Peripheral blood film · cropped around one cell.
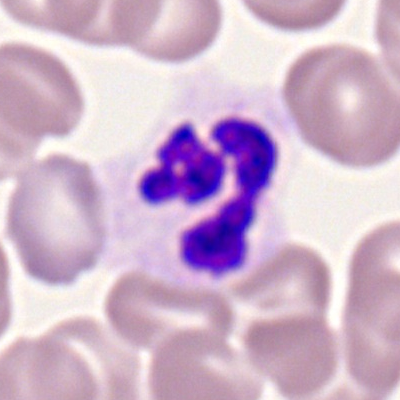

Specimen: peripheral blood film.
Cell type: polymorphonuclear neutrophil.
Lineage: myeloid.